Field centered on one cell; brightfield, 40× oil-immersion objective; bone marrow aspirate smear: 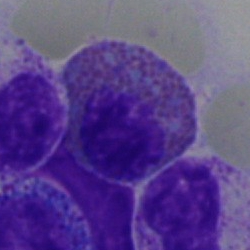The cell shown is an eosinophil.